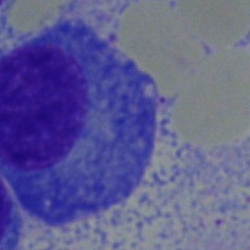
Morphology consistent with a plasma cell.